40× oil immersion. Bone marrow smear.
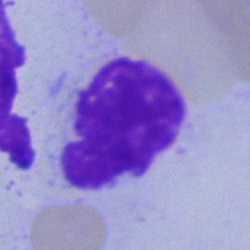

Cell — artifact.